250 by 250 pixels; cell of interest centered in the field; bone marrow aspirate smear: 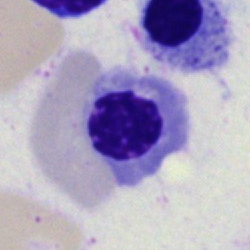 Q: What is the morphological classification of this cell?
A: It is a normoblast.